Bone marrow smear. 40× oil immersion. 250×250 px:
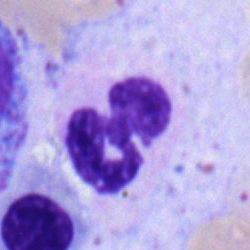

Specimen: bone marrow smear.
Morphological class: segmented neutrophil.